Bone marrow aspirate smear. May-Grünwald-Giemsa/Pappenheim stain:
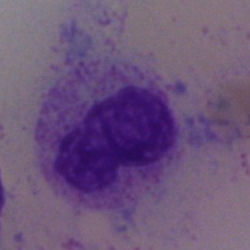

Q: What is shown here?
A: This is an artefact.